Single-cell crop. Bone marrow aspirate smear — 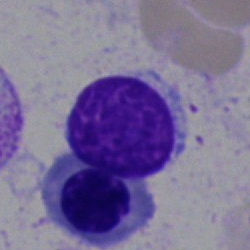
Lymphocyte.